Single-cell crop; peripheral blood film
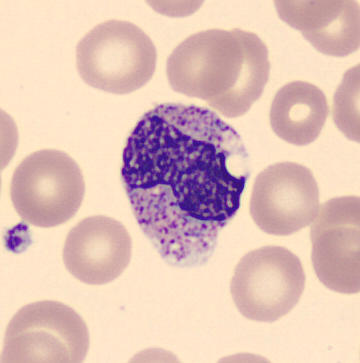 A metamyelocyte.